Bone marrow smear — 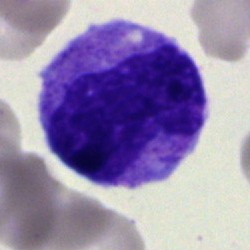

Cell type = metamyelocyte.